Bone marrow aspirate smear: 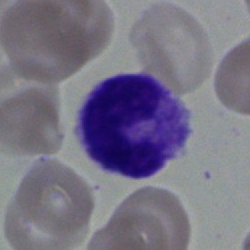

Morphological class = band-form neutrophil.